Peripheral blood film — 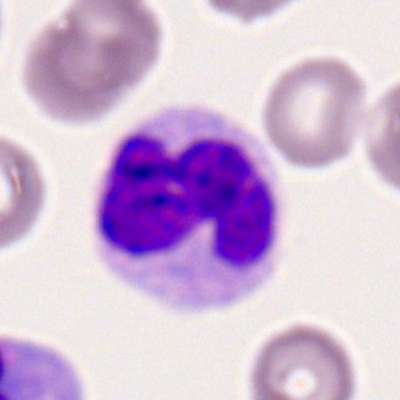The cell type is monocyte.